Romanowsky-stained; peripheral blood smear; 400 by 400 pixels
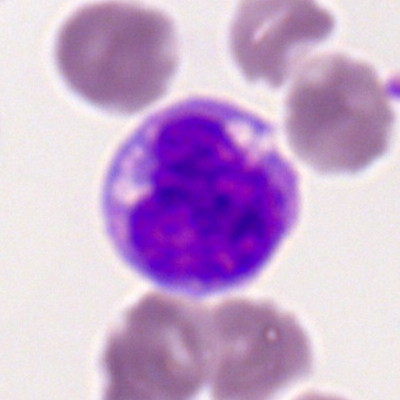 Cell at the center identified as a monocyte.